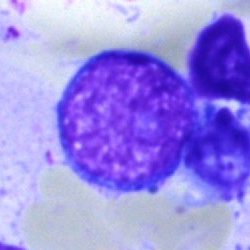Impression — blast.